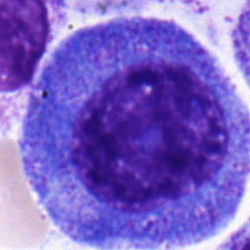 Morphological class — progranulocyte.